Bone marrow smear. May-Grünwald-Giemsa/Pappenheim stain. Brightfield, 40× oil-immersion objective
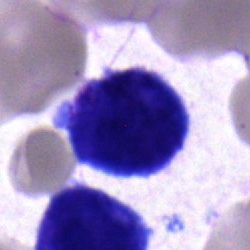
Specimen: bone marrow aspirate smear.
Cell: blast.